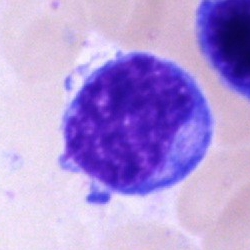Q: Which cell type is shown here?
A: A blast.